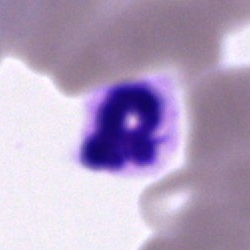Specimen: bone marrow aspirate smear.
Cell: neutrophil (segmented).